Bone marrow aspirate smear:
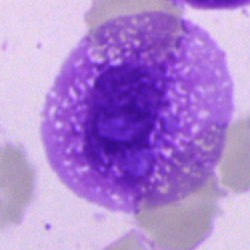 Artifact.